Pappenheim-stained · cell of interest centered in the field · bone marrow smear: 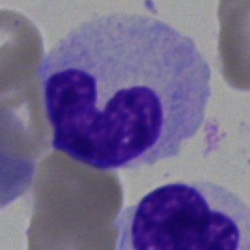
The cell is band neutrophil.